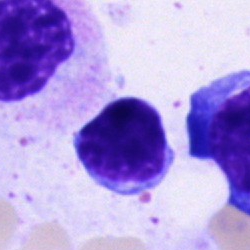 Showing a lymphocyte.